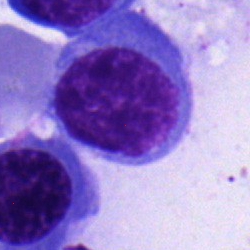

Bone marrow smear showing an erythroblast.